Bone marrow smear. 40× oil immersion:
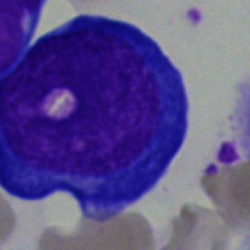 Specimen: bone marrow aspirate smear.
Classification: pronormoblast.
Lineage: erythroid.